Bone marrow aspirate smear: 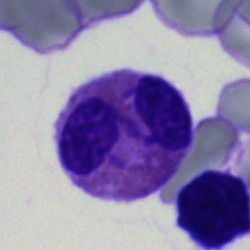
Classification = eosinophil.